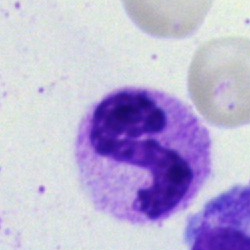
Q: Which cell type is shown here?
A: A polymorphonuclear neutrophil.